Bone marrow aspirate smear.
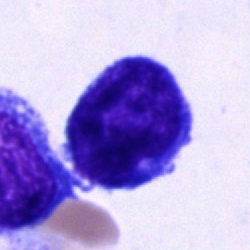Q: What is the morphological classification of this cell?
A: Blast cell.